Bone marrow aspirate smear: 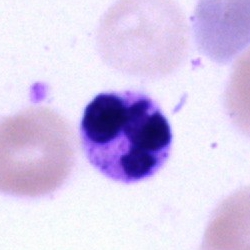Morphology consistent with a neutrophil (segmented).